Bone marrow smear. May-Grünwald-Giemsa/Pappenheim stain: 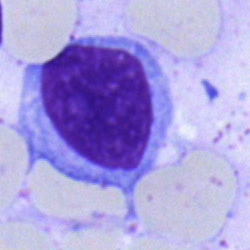

Cell type = lymphocyte.